Bone marrow aspirate smear · field centered on one cell: 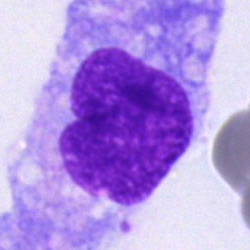 Showing a monocyte.